Bone marrow aspirate smear.
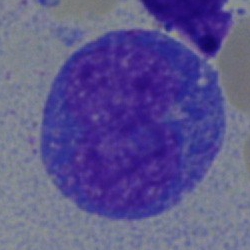A blast.